Bone marrow aspirate smear:
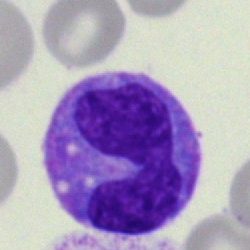 Q: What is shown here?
A: A monocyte.